Bone marrow smear.
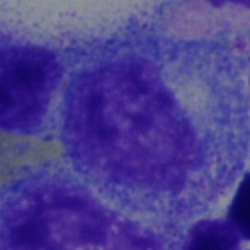
Showing a progranulocyte.